Bone marrow aspirate smear.
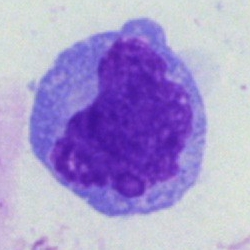
The classification is monocyte.